Pappenheim-stained. Bone marrow aspirate smear. 250×250 px:
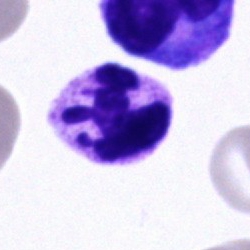
The cell is segmented neutrophil.